Single-cell crop. 40× objective, oil immersion. Bone marrow aspirate smear — 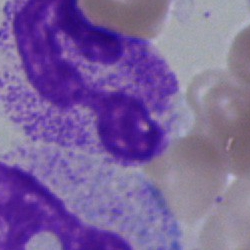 The cell shown is an artefact.